Bone marrow smear:
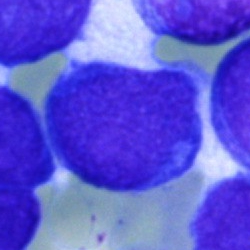
The cell is blast.